40× oil immersion; bone marrow aspirate smear; field centered on one cell — 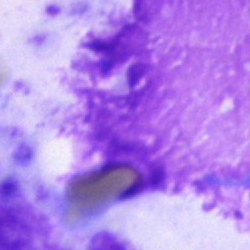 Cell = artefact.